Bone marrow smear — 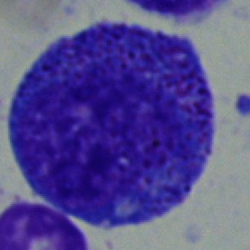
Classification = progranulocyte.